Bone marrow aspirate smear; 40× oil immersion: 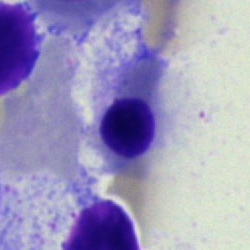
Q: Identify the cell.
A: Nucleated red cell.